Bone marrow aspirate smear. 250×250. Brightfield microscopy, 40× oil immersion
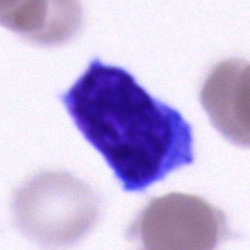

Morphology consistent with a blast cell.